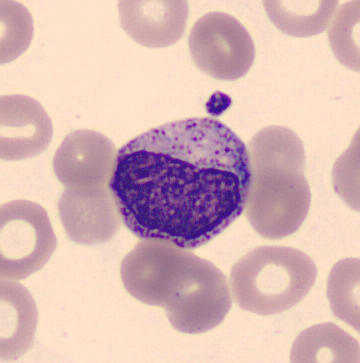
Acquisition: Peripheral blood film; MGG stain.

Impression → myelocyte.